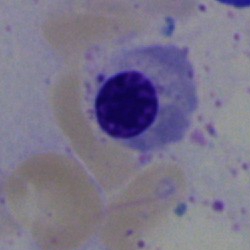Specimen: bone marrow aspirate smear.
Classification: normoblast.